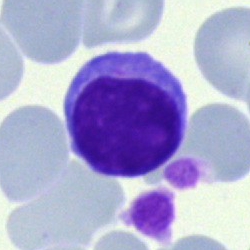

Morphology consistent with a lymphocyte.